Peripheral blood film — 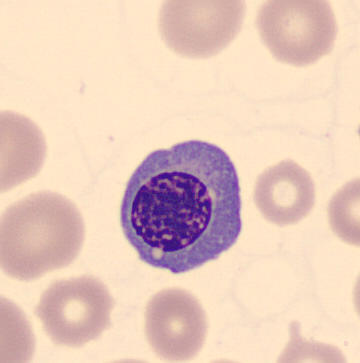 Q: What cell is this?
A: A nucleated red cell.